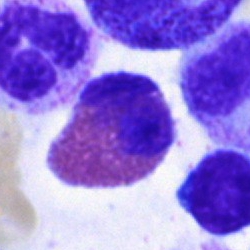
Bone marrow smear showing an eosinophil.